Bone marrow smear.
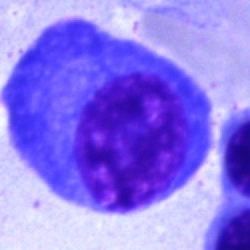 A plasma cell.